Peripheral blood film: 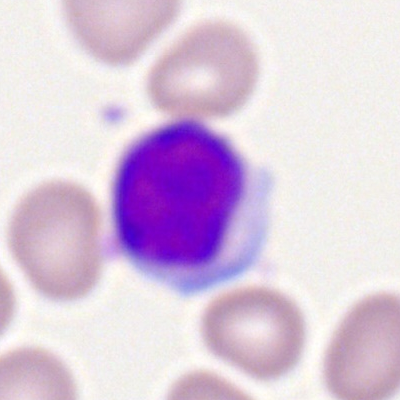The cell type is typical lymphocyte.